Bone marrow aspirate smear. Pappenheim-stained.
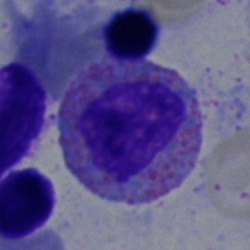
{"cell_type": "eosinophilic granulocyte"}